Bone marrow smear · MGG-stained.
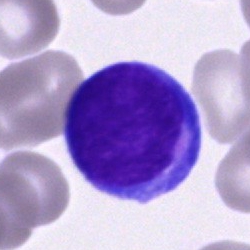 Q: What type of cell is this?
A: It is a lymphocyte.